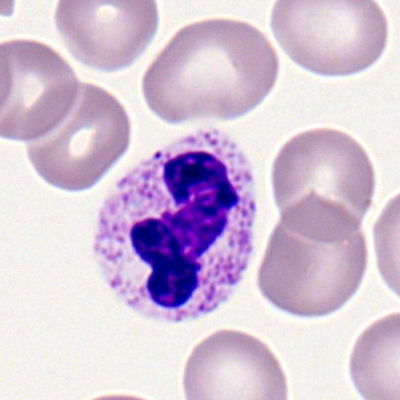
The classification is segmented neutrophil.